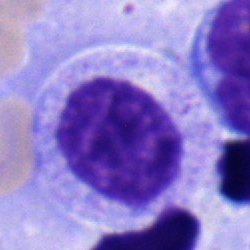
Q: What is the morphological classification of this cell?
A: A myelocyte.